Pappenheim-stained · bone marrow aspirate smear — 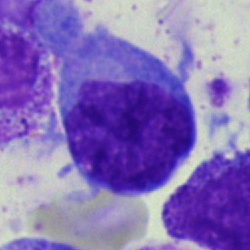 A monocyte.